MGG-stained. Bone marrow smear
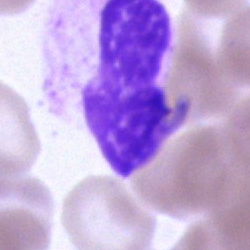The cell type is artefact.